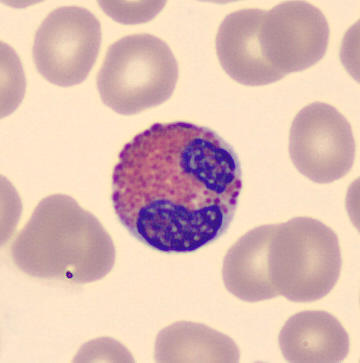The classification is eosinophilic granulocyte.